Bone marrow smear
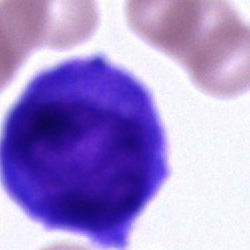
This is an unidentifiable cell.